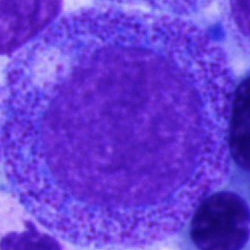
Cell type — progranulocyte.